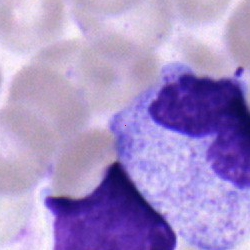

A metamyelocyte on a bone marrow smear.